Bone marrow smear; 250×250; Pappenheim-stained — 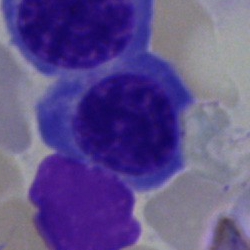

Specimen: bone marrow aspirate smear.
Morphological class: normoblast.
Lineage: erythroid.